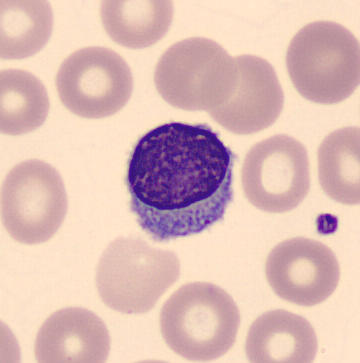{"cell_type": "lymphocyte"}
Image: Peripheral blood film · CellaVision DM96 digital cell image.